250 by 250 pixels · bone marrow aspirate smear: 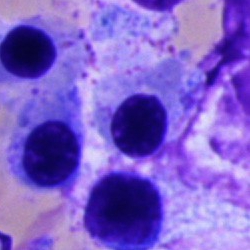

The cell is nucleated red cell.